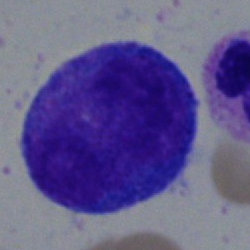 Classification — progranulocyte.